Bone marrow smear
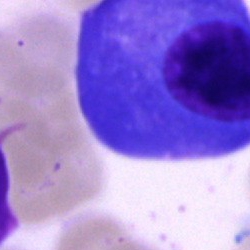

{"cell_type": "plasma cell", "lineage": "lymphoid"}